Brightfield, 40× oil-immersion objective; bone marrow smear: 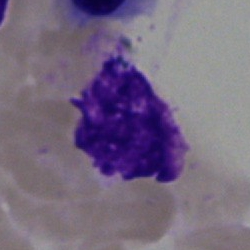 Showing an artefact.